Bone marrow smear. May-Grünwald-Giemsa stain: 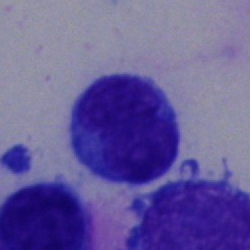Q: Which cell type is shown here?
A: Lymphocyte.